Bone marrow smear.
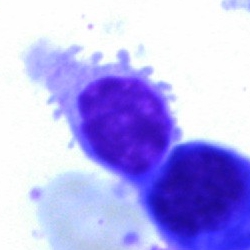

Specimen: bone marrow smear.
Cell: lymphocyte.
Lineage: lymphoid.